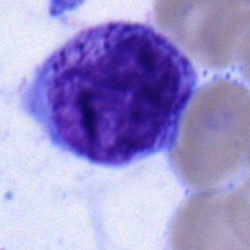The cell is myelocyte.